Bone marrow aspirate smear:
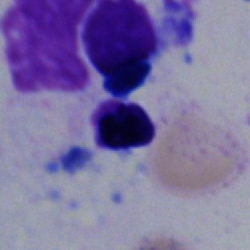 Showing an artifact.